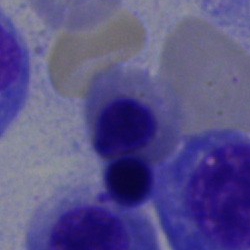

Q: Identify the cell.
A: Erythroblast.